Bone marrow smear; brightfield microscopy, 40× oil immersion — 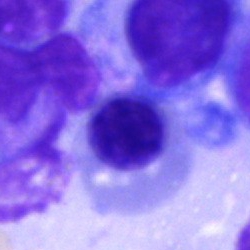 Erythroblast.